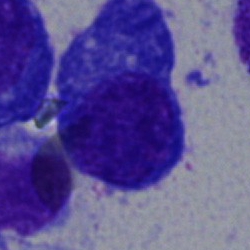 This is a plasma cell.